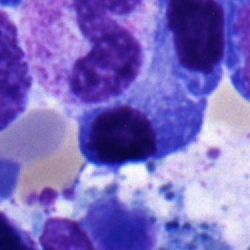 Q: What is shown here?
A: This is a plasmacyte.